Bone marrow smear:
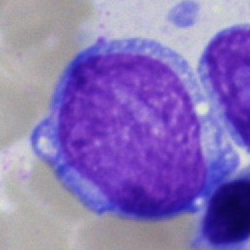
This is a blast.